Pappenheim-stained · bone marrow aspirate smear — 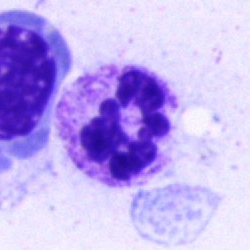

A segmented neutrophil.